Image size 250×250; bone marrow aspirate smear.
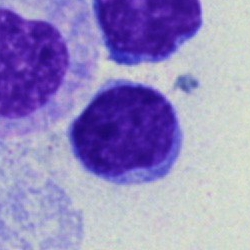Cell at the center identified as a lymphocyte.